Bone marrow aspirate smear. 40× oil immersion
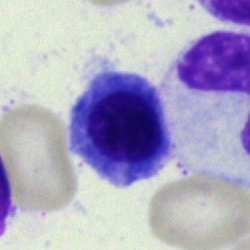

Cell type — normoblast.